Bone marrow smear:
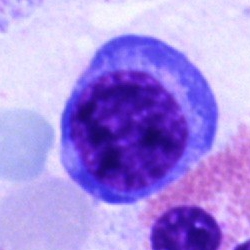

Cell type: normoblast.